250×250. Bone marrow aspirate smear. Brightfield microscopy, 40× oil immersion
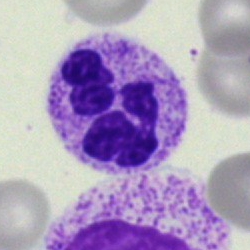
Cell type = segmented neutrophil.